Brightfield, 40× oil-immersion objective; 250×250 px; bone marrow aspirate smear
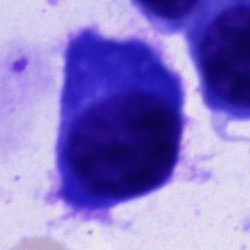

This is a plasma cell.